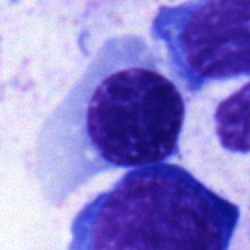

Morphology consistent with a normoblast.